Brightfield, 40× oil-immersion objective. Bone marrow smear. 250 by 250 pixels: 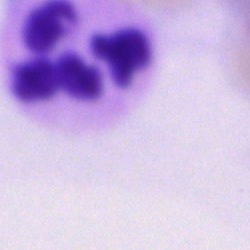

Morphology consistent with a polymorphonuclear neutrophil.